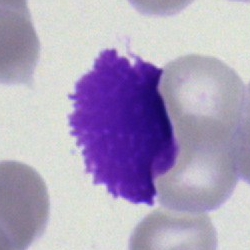Q: What is shown here?
A: An artefact.